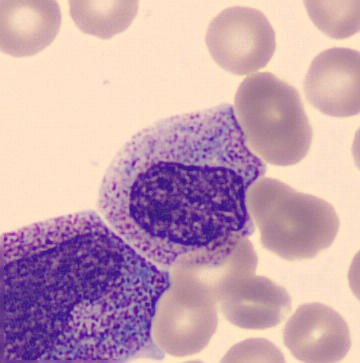 Image: MGG-stained · peripheral blood smear.
Classification — myelocyte.